40× oil immersion; bone marrow aspirate smear:
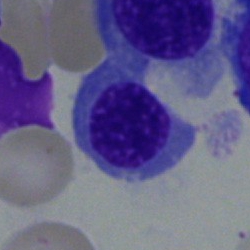
A nucleated red blood cell.